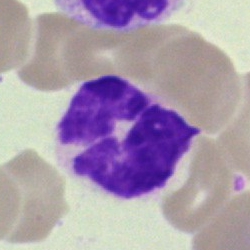Impression → artefact.